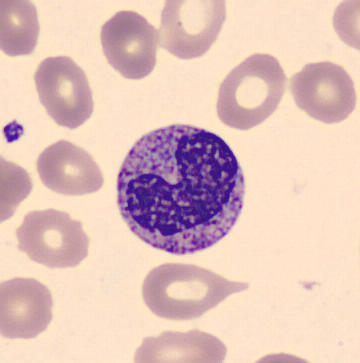
Morphology — metamyelocyte.

Preparation: Peripheral blood smear.